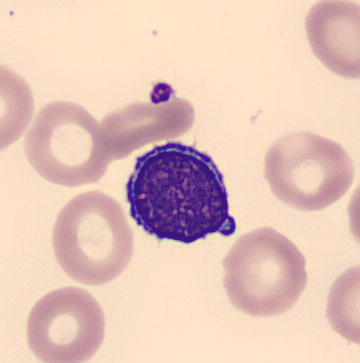Showing a lymphocyte.